Bone marrow smear:
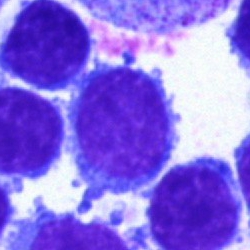
Morphology — lymphocyte.